Bone marrow smear. May-Grünwald-Giemsa/Pappenheim stain
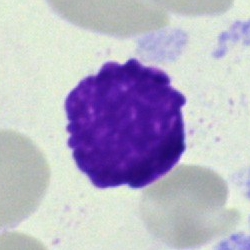 The cell is artefact.